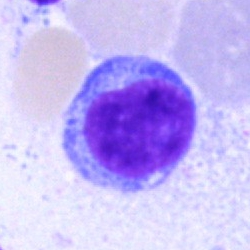
Specimen: bone marrow aspirate smear.
Morphological class: lymphocyte.
Lineage: lymphoid.